Bone marrow smear — 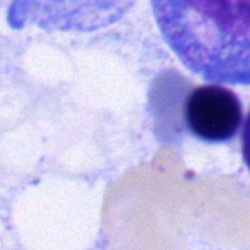 Cell type — nucleated red blood cell.